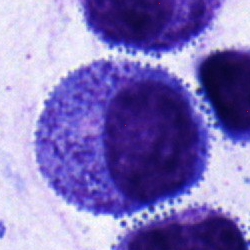

The cell shown is a progranulocyte.